Bone marrow aspirate smear:
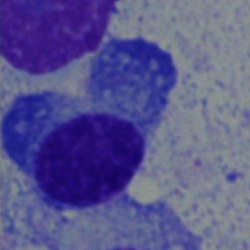Showing a plasma cell.